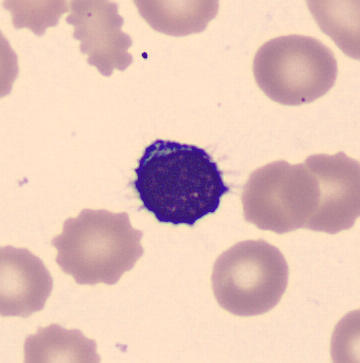
Acquisition: Peripheral blood smear.
Impression → lymphocyte.